Peripheral blood smear
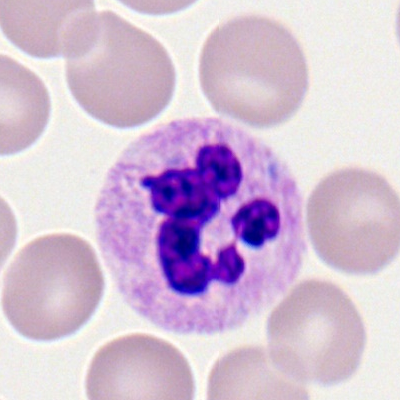
Cell at the center identified as a segmented neutrophil.